Bone marrow smear. Cropped around one cell
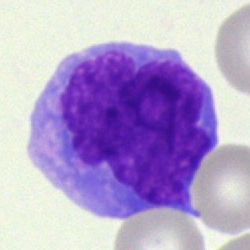 Blast cell.